Bone marrow aspirate smear — 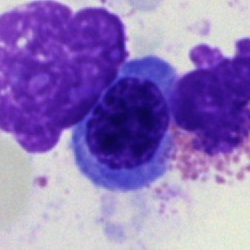
{"cell_type": "normoblast"}